Bone marrow aspirate smear: 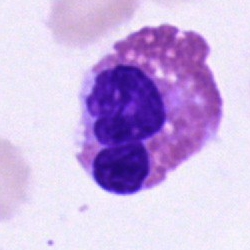

Cell: eosinophil.